Bone marrow aspirate smear.
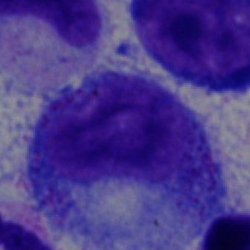

Q: What type of cell is this?
A: Progranulocyte.